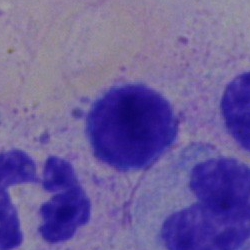

The cell is lymphocyte.